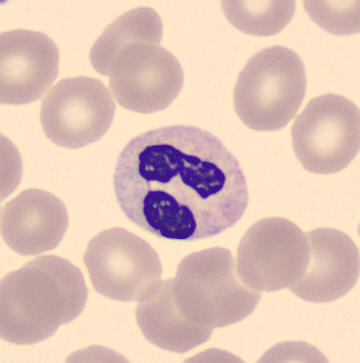
Morphology → neutrophil (segmented).